Bone marrow smear; 250 by 250 pixels: 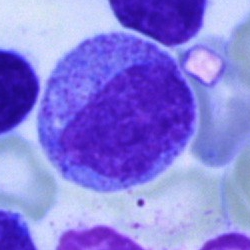 Progranulocyte.